Peripheral blood smear: 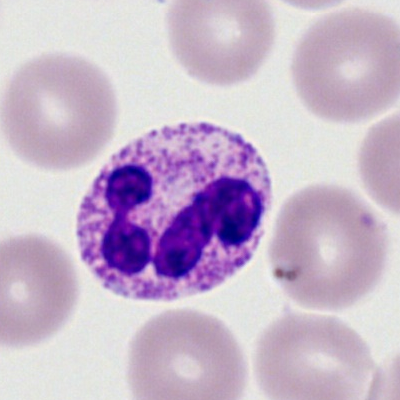Cell at the center identified as a neutrophil (segmented).